Bone marrow aspirate smear: 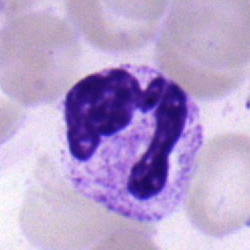
Q: What is the morphological classification of this cell?
A: A neutrophil (segmented).